Bone marrow smear.
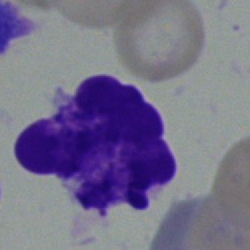 Showing an artefact.